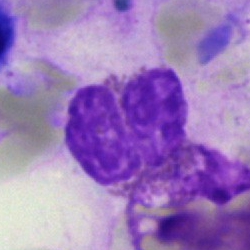Morphology → artifact.